250×250 px; bone marrow smear: 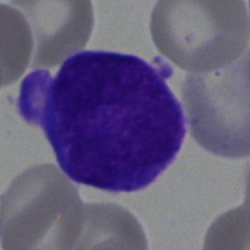
This is a blast cell.